Bone marrow smear
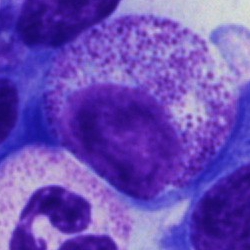 Cell: myelocyte.